MGG-stained · single-cell crop · bone marrow smear: 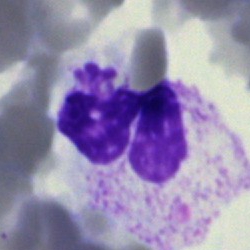 Morphology — neutrophil (segmented).